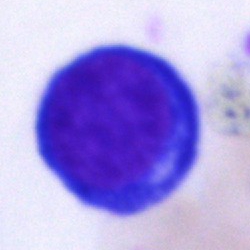Q: Identify the cell.
A: This is a pronormoblast.